Bone marrow aspirate smear — 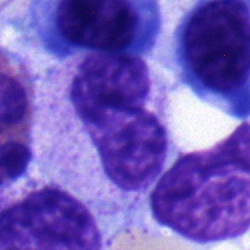
Specimen: bone marrow smear.
Morphological class: band-form neutrophil.
Lineage: myeloid.